Bone marrow smear:
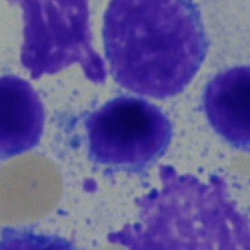
Specimen: bone marrow smear.
Cell: lymphocyte.